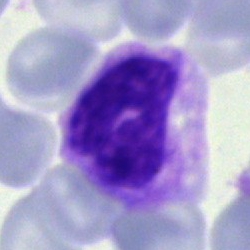Classification: neutrophil (segmented).